Bone marrow aspirate smear. 40× objective, oil immersion
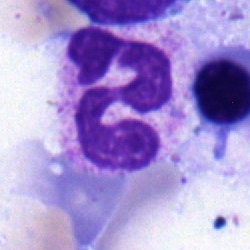
This is a neutrophil (segmented).